Brightfield microscopy, 40× oil immersion · bone marrow smear · 250 by 250 pixels.
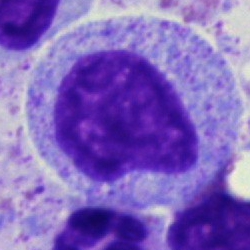

Impression — promyelocyte.